Peripheral blood smear — 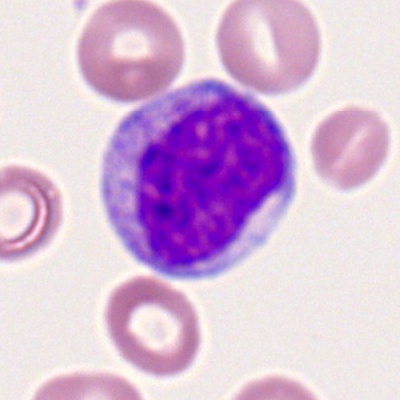Showing a monocyte.